Peripheral blood smear. Field centered on one cell: 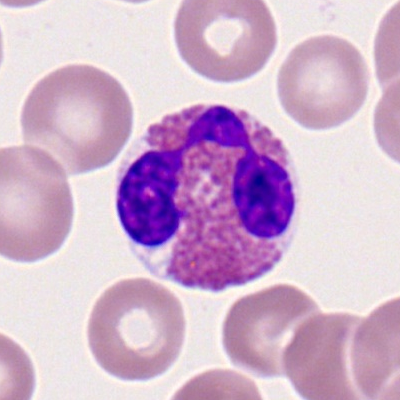

Showing an eosinophilic granulocyte.